Bone marrow smear
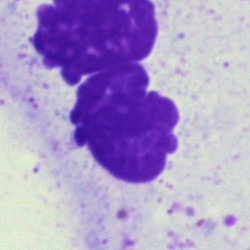 Cell at the center identified as an artefact.